Bone marrow aspirate smear. Single-cell crop: 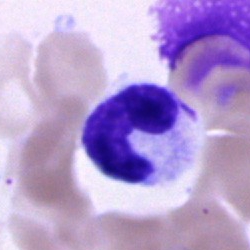Morphology — stab cell.